Brightfield microscopy, 40× oil immersion; bone marrow smear
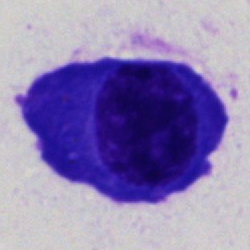{"cell_type": "plasma cell", "lineage": "lymphoid"}